Bone marrow aspirate smear — 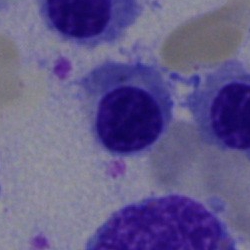

Q: What is the morphological classification of this cell?
A: It is a nucleated red cell.